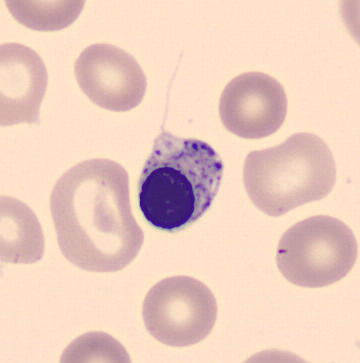
A normoblast.
May Grünwald-Giemsa stain · peripheral blood smear.